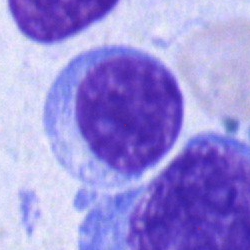

{"cell_type": "blast"}